Field centered on one cell; bone marrow aspirate smear
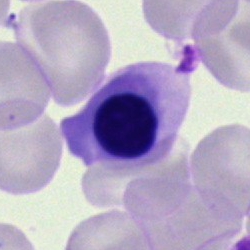 Q: What cell is this?
A: It is a normoblast.